40× objective, oil immersion · image size 250×250 · bone marrow smear: 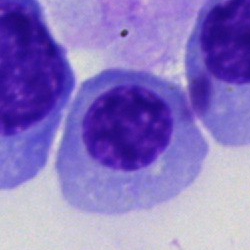

Morphological class = nucleated red blood cell.